Cropped around one cell. Bone marrow aspirate smear
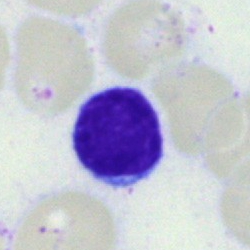Q: What cell is this?
A: This is a lymphocyte.